Peripheral blood film; 100× oil immersion, 14.14 px/µm — 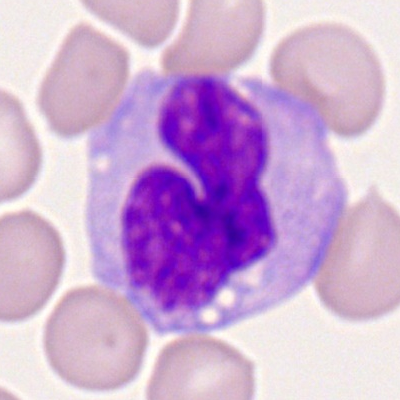Morphology — monocyte.